Bone marrow aspirate smear; May-Grünwald-Giemsa/Pappenheim stain
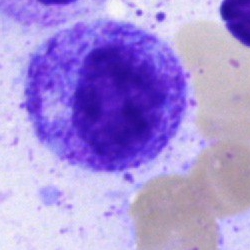 Impression → myelocyte.